Bone marrow aspirate smear; May-Grünwald-Giemsa stain:
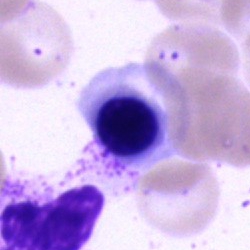
Q: What is shown here?
A: It is a nucleated red cell.